Pappenheim-stained · cropped around one cell · bone marrow aspirate smear: 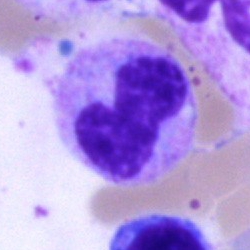
Cell type: monocyte.